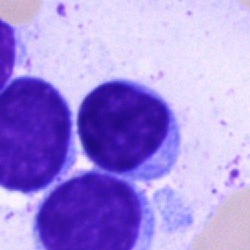

Specimen: bone marrow aspirate smear.
Cell: lymphocyte.